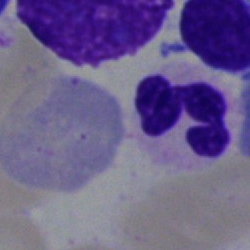

Cell: segmented neutrophil.